Bone marrow smear · brightfield, 40× oil-immersion objective: 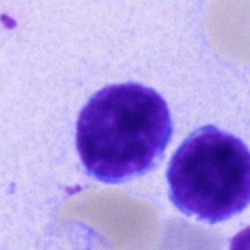Cell type — lymphocyte.